Bone marrow aspirate smear
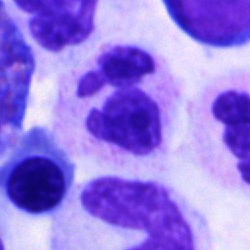

Cell type — polymorphonuclear neutrophil.